Bone marrow smear: 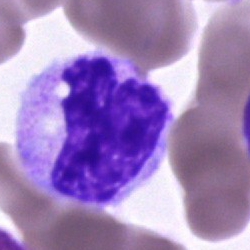

Q: What cell is this?
A: An unidentifiable cell.